May-Grünwald-Giemsa stain · 250×250 px · bone marrow smear: 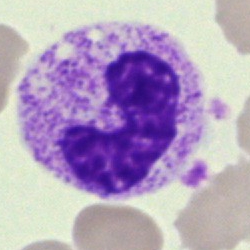

Showing a neutrophil (band).